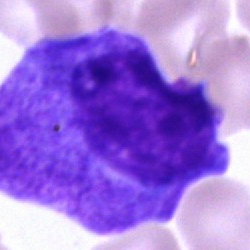Specimen: bone marrow aspirate smear.
Morphological class: progranulocyte.
Lineage: myeloid.